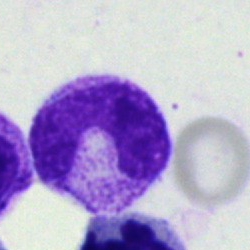 Showing a neutrophil (band).